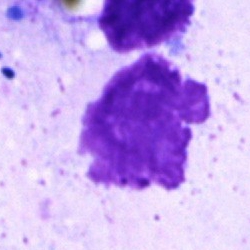Showing an artifact.